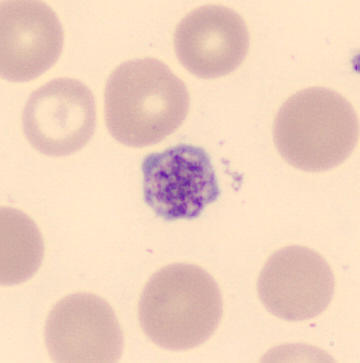

Morphology → platelet (thrombocyte).

Image: Peripheral blood smear. MGG stain.